250×250. Bone marrow smear — 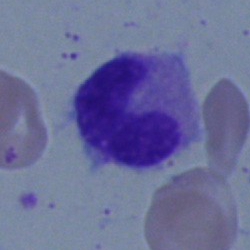 The cell shown is a band-form neutrophil.